Bone marrow aspirate smear: 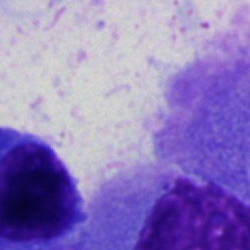

Classification: artifact.